Bone marrow smear — 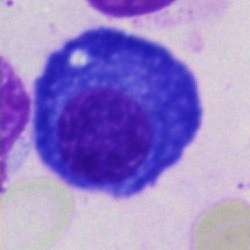
Q: What type of cell is this?
A: This is a plasmacyte.